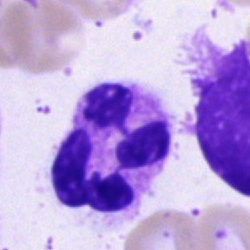 Morphology consistent with a segmented neutrophil.